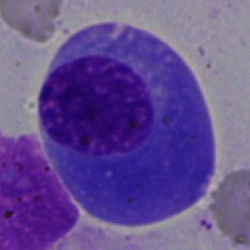
The cell type is plasmacyte.